40× oil immersion; bone marrow aspirate smear; cell of interest centered in the field
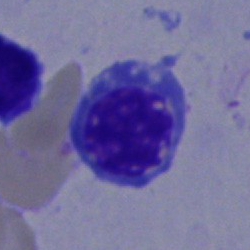Morphology — nucleated red cell.